Brightfield microscopy, 40× oil immersion. Bone marrow smear. 250×250 px — 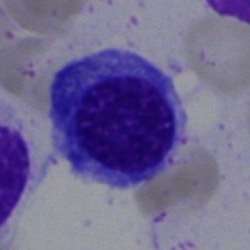Showing a nucleated red blood cell.